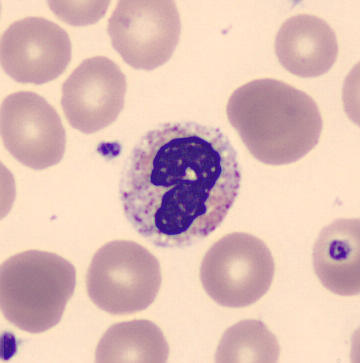
Image: Peripheral blood smear.

Q: Identify the cell.
A: It is a band-form neutrophil.